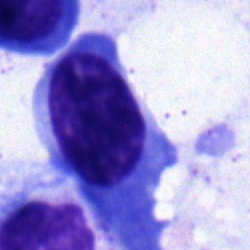 Specimen: bone marrow smear.
Cell type: plasmacyte.